Bone marrow aspirate smear · 250 by 250 pixels · 40× objective, oil immersion:
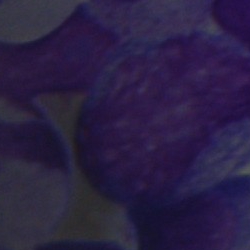

Showing an artefact.